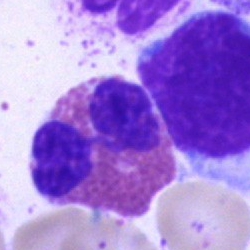Q: Identify the cell.
A: This is an eosinophil.